Bone marrow aspirate smear
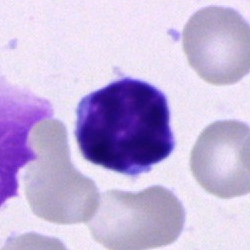

The cell shown is a lymphocyte.